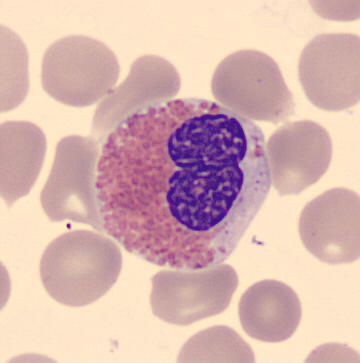

Morphology consistent with an eosinophil.